Bone marrow smear:
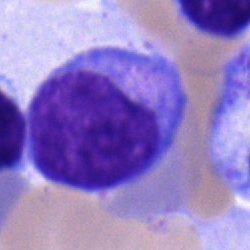
{"cell_type": "blast"}